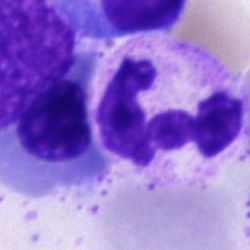
Morphology → segmented neutrophil.